Cropped around one cell. Peripheral blood film — 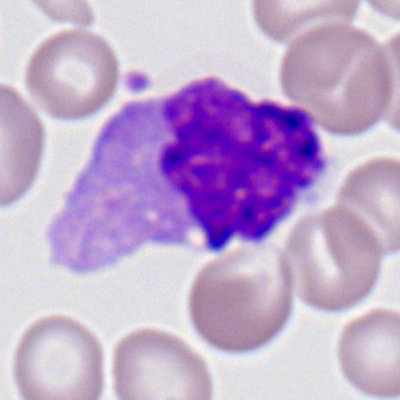 Specimen: peripheral blood smear.
Cell: monocyte.
Lineage: myeloid.